MGG-stained. Bone marrow aspirate smear. Single-cell crop: 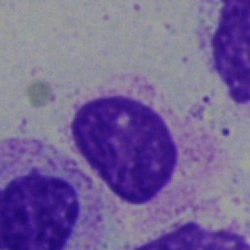{"cell_type": "artifact"}